Bone marrow smear; 250 by 250 pixels; May-Grünwald-Giemsa/Pappenheim stain.
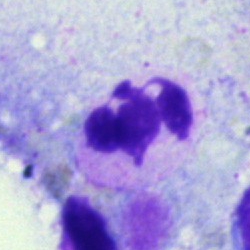The cell type is segmented neutrophil.